Bone marrow smear — 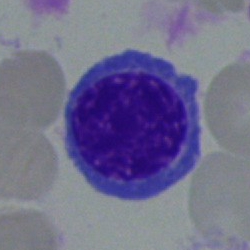

The cell shown is a normoblast.